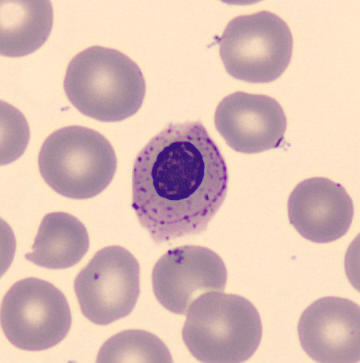
The cell is erythroblast.
Peripheral blood smear.